Bone marrow aspirate smear: 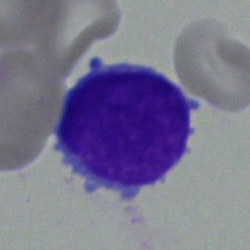
A blast.